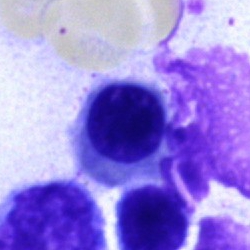 Morphological class = nucleated red blood cell.